Bone marrow aspirate smear · brightfield, 40× oil-immersion objective · single-cell crop — 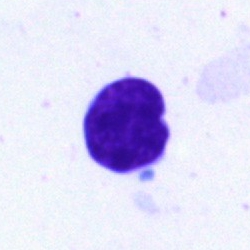
This is a lymphocyte.